Peripheral blood film.
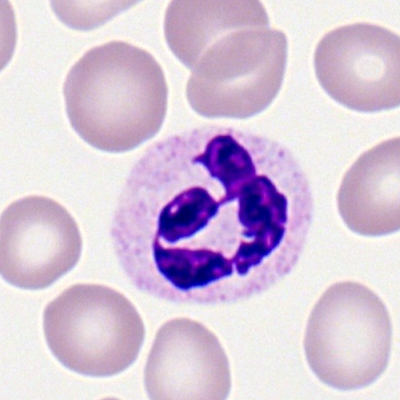Classification = segmented neutrophil.